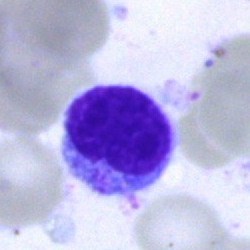 Bone marrow aspirate smear, cell at the center — lymphocyte.